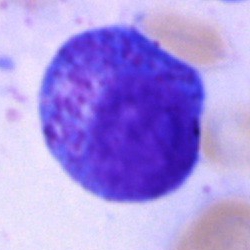 The cell type is promyelocyte.